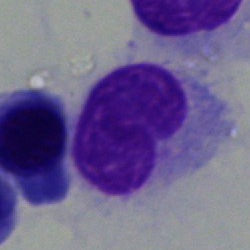

Bone marrow aspirate smear, cell at the center — hairy cell.